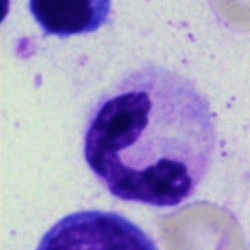

The cell shown is a band-form neutrophil.